Bone marrow aspirate smear — 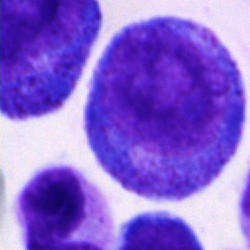 Morphological class: promyelocyte.